40× oil immersion · bone marrow aspirate smear — 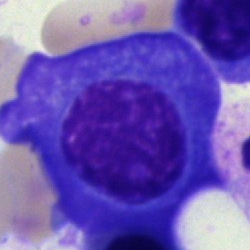Q: What is shown here?
A: This is a plasmacyte.